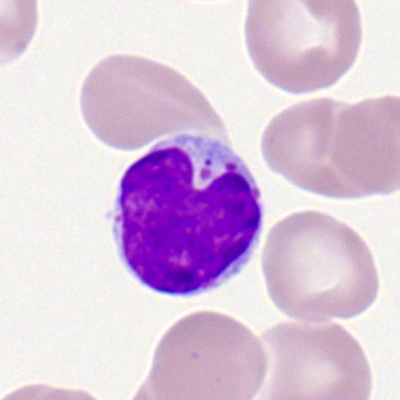 A lymphocyte on a peripheral blood smear.